Image size 250×250; bone marrow aspirate smear
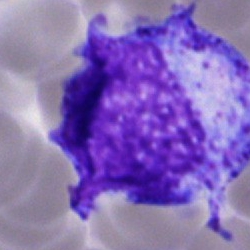
Impression — progranulocyte.